Bone marrow aspirate smear
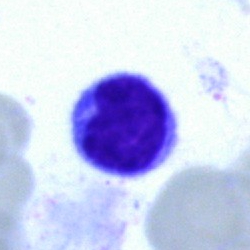The cell shown is a lymphocyte.